Bone marrow smear — 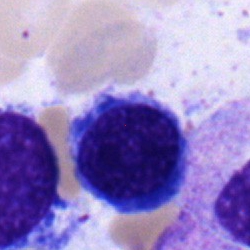

Q: What is shown here?
A: A normoblast.